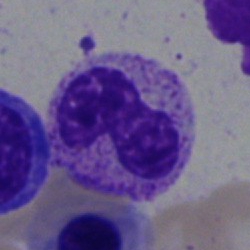

Showing a band neutrophil.